Bone marrow aspirate smear.
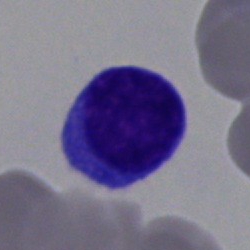
Specimen: bone marrow aspirate smear.
Cell type: lymphocyte.
Lineage: lymphoid.